Bone marrow aspirate smear. 40× oil immersion. 250×250 px.
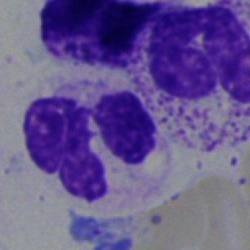

The cell shown is a neutrophil (segmented).